Bone marrow smear. Cropped around one cell:
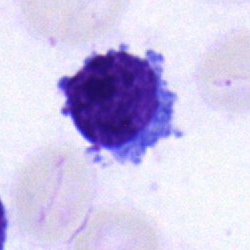

Impression — lymphocyte.